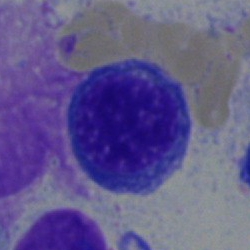
Morphology consistent with an erythroblast.